Peripheral blood film.
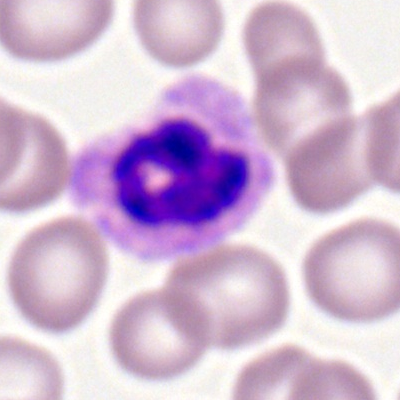 Neutrophil (segmented).